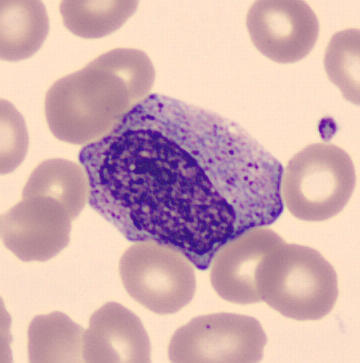

Cell type = myelocyte.